MGG-stained. Cropped around one cell. Peripheral blood film: 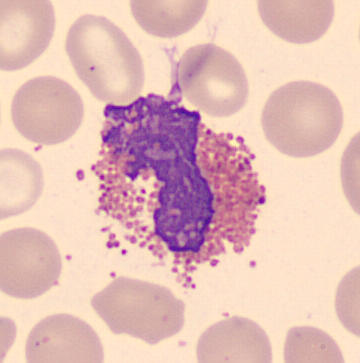Classification: eosinophil.